May-Grünwald-Giemsa stain. Bone marrow aspirate smear.
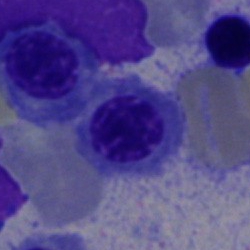Showing a normoblast.